Bone marrow aspirate smear.
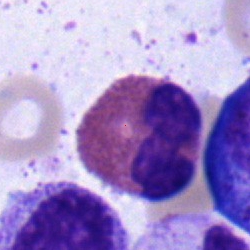Q: What type of cell is this?
A: An eosinophilic granulocyte.